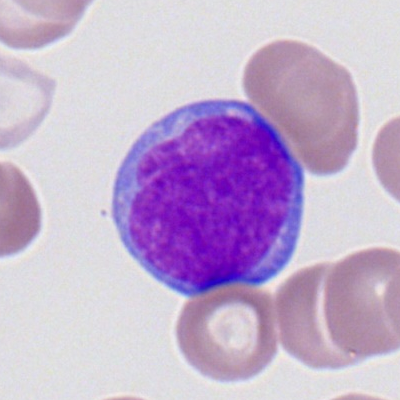
Showing a myeloblast.